Pappenheim-stained. Bone marrow smear. Brightfield microscopy, 40× oil immersion — 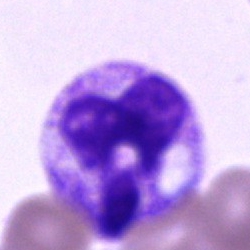Q: Identify the cell.
A: It is a neutrophil (segmented).